Bone marrow smear
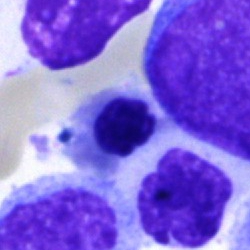This is a nucleated red blood cell.